Pappenheim-stained · bone marrow aspirate smear — 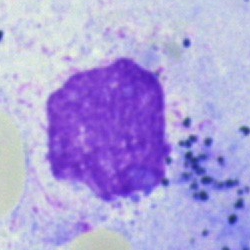
Q: What is shown here?
A: Artifact.